Bone marrow aspirate smear — 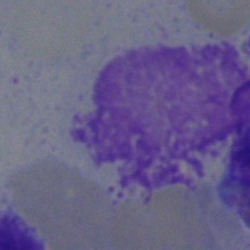
Impression → artefact.